Bone marrow smear · Pappenheim-stained — 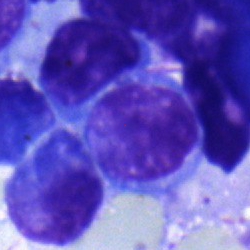 Cell type = lymphocyte.